Brightfield, 40× oil-immersion objective · bone marrow smear · cropped around one cell — 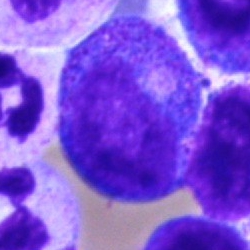

Q: What is shown here?
A: Progranulocyte.